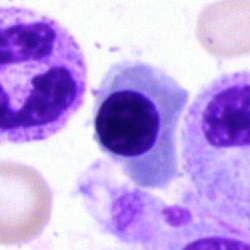 Showing a nucleated red blood cell.